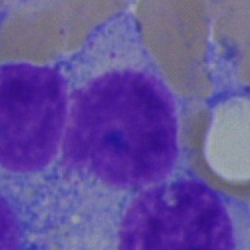 Specimen: bone marrow aspirate smear.
Classification: plasma cell.
Lineage: lymphoid.